40× objective, oil immersion. Bone marrow aspirate smear.
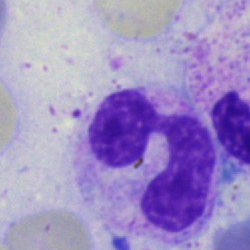 The morphological class is polymorphonuclear neutrophil.